May-Grünwald-Giemsa/Pappenheim stain · bone marrow aspirate smear — 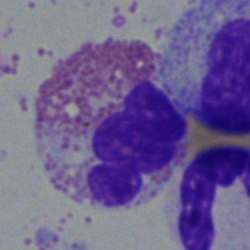Morphological class — eosinophil.